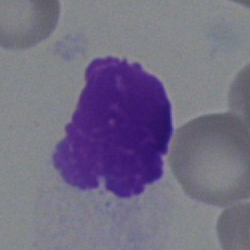Single-cell crop from a bone marrow smear: artifact.